Bone marrow smear.
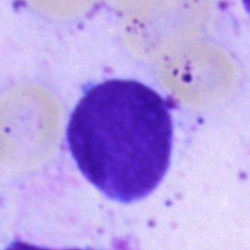Cell at the center identified as a lymphocyte.